40× oil immersion · bone marrow smear · field centered on one cell.
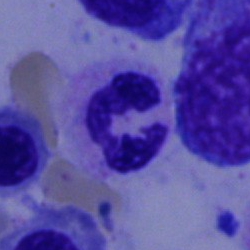
The morphological class is segmented neutrophil.